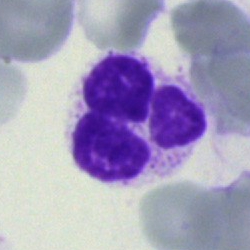 Bone marrow aspirate smear, cell at the center — segmented neutrophil.